Peripheral blood film
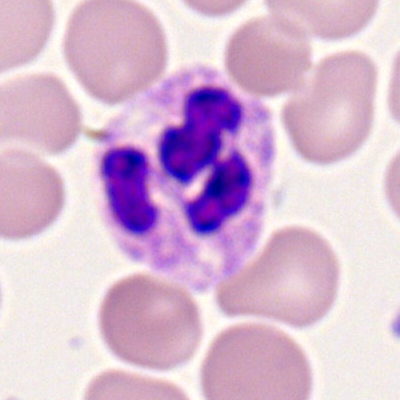
Q: What type of cell is this?
A: A segmented neutrophil.